Peripheral blood film.
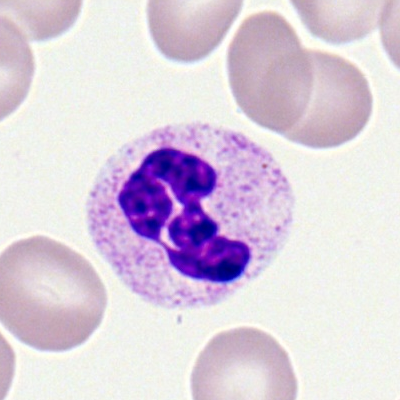

Morphology consistent with a neutrophil (segmented).